250×250 · bone marrow smear · brightfield microscopy, 40× oil immersion — 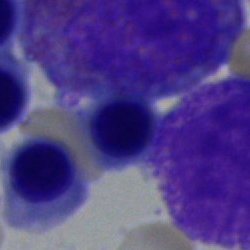

Q: What type of cell is this?
A: Erythroblast.